Bone marrow smear: 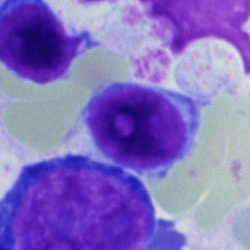 Impression — lymphocyte.